Bone marrow aspirate smear. Image size 250×250:
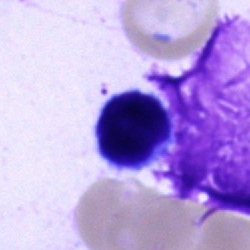

The cell shown is a lymphocyte.